Cell of interest centered in the field. Bone marrow smear:
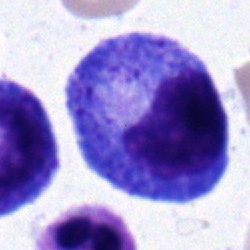 A promyelocyte.